Bone marrow aspirate smear: 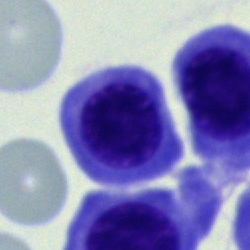Q: What cell is this?
A: An erythroblast.